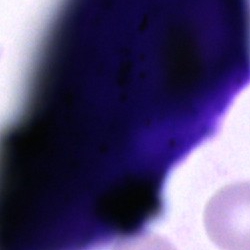 The classification is artifact.